Bone marrow aspirate smear
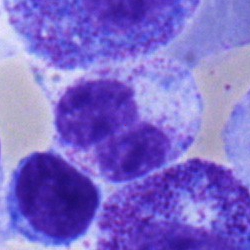

Q: What is shown here?
A: Band-form neutrophil.